Bone marrow smear — 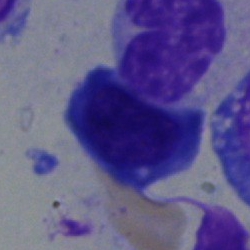
Q: Which cell type is shown here?
A: This is a nucleated red cell.